Bone marrow smear — 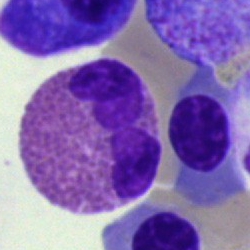
The cell shown is an eosinophilic granulocyte.